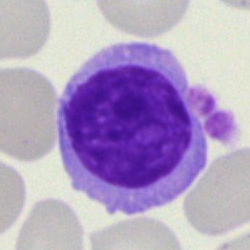

Single-cell crop from a bone marrow smear: lymphocyte.